Bone marrow aspirate smear.
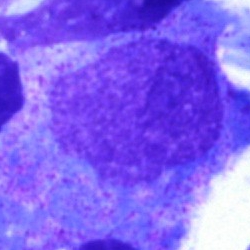
The cell shown is a myelocyte.